Bone marrow aspirate smear.
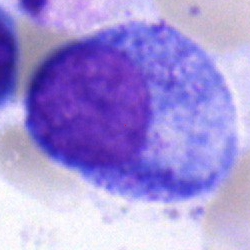Cell — progranulocyte.